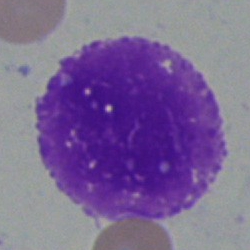 Bone marrow smear showing an artefact.